Cell of interest centered in the field; bone marrow aspirate smear — 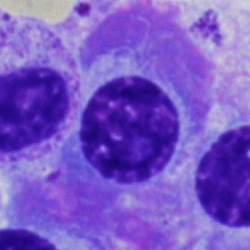 Morphological class: plasma cell.